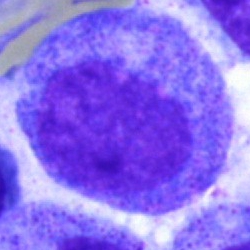Q: What is the morphological classification of this cell?
A: Progranulocyte.